Bone marrow aspirate smear
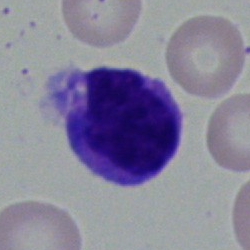Morphological class: monocyte.